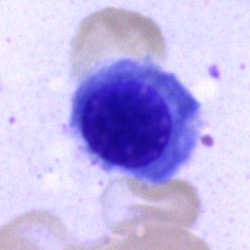 Bone marrow smear showing a normoblast.